Bone marrow smear — 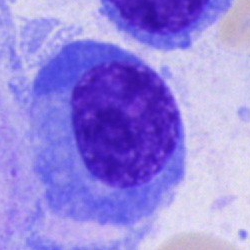

Impression → plasma cell.